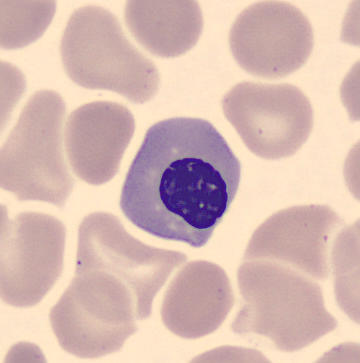
Classification: nucleated red cell.
Image: Peripheral blood smear.